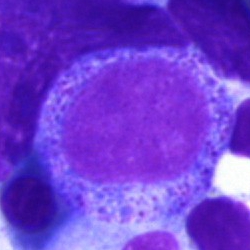

Bone marrow aspirate smear, cell at the center — progranulocyte.